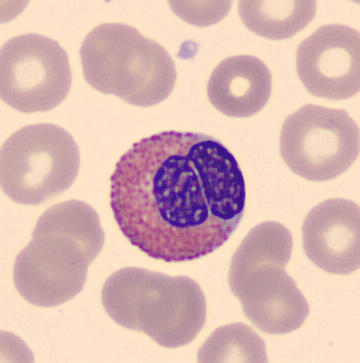

Cell type — eosinophil.